Field centered on one cell. Brightfield, 40× oil-immersion objective. Bone marrow aspirate smear.
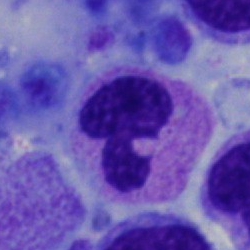Q: Identify the cell.
A: Neutrophil (segmented).